Bone marrow aspirate smear:
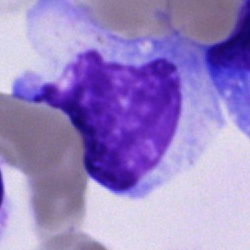 Morphology consistent with an unidentifiable cell.